Image size 250×250; MGG-stained; bone marrow aspirate smear.
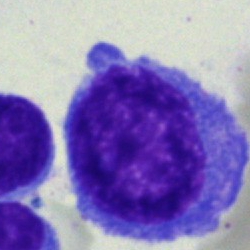The cell shown is a blast.